Bone marrow aspirate smear: 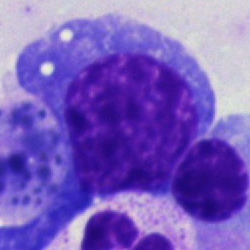 {"cell_type": "normoblast", "lineage": "erythroid"}